Bone marrow aspirate smear — 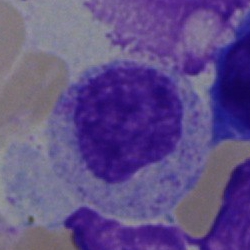 Morphological class = metamyelocyte.